Bone marrow smear: 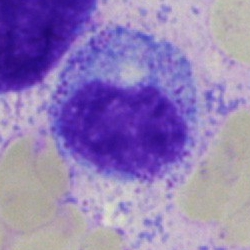 A myelocyte.